Bone marrow aspirate smear:
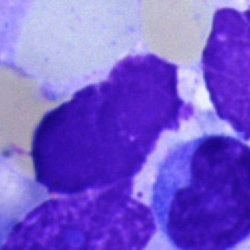Q: What is shown here?
A: Artifact.